Peripheral blood smear · brightfield, 100× oil-immersion objective.
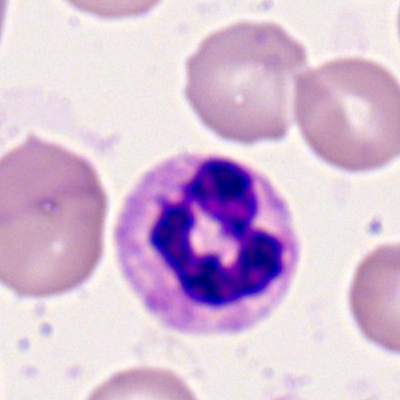
Q: What type of cell is this?
A: Polymorphonuclear neutrophil.